250×250; bone marrow aspirate smear: 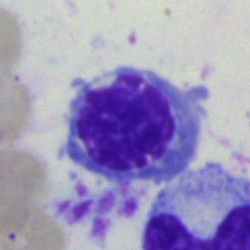

Nucleated red blood cell.